Bone marrow smear. Brightfield, 40× oil-immersion objective. Image size 250×250
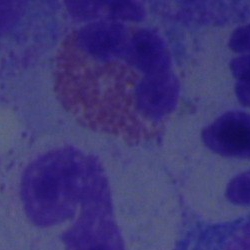

An eosinophilic granulocyte.